250×250 px. Bone marrow smear.
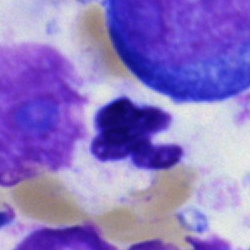

Cell at the center identified as a neutrophil (segmented).